Bone marrow smear.
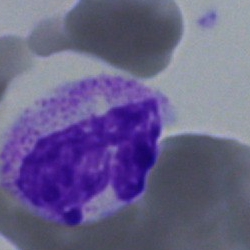A neutrophil (segmented).